100× oil immersion · peripheral blood smear.
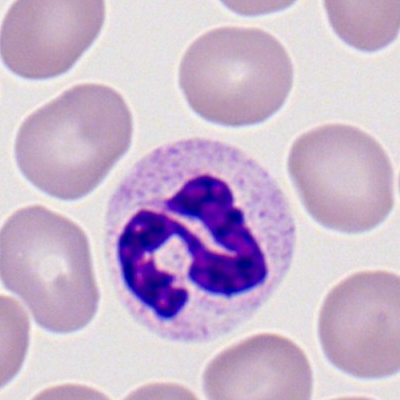
Cell at the center identified as a polymorphonuclear neutrophil.